Bone marrow smear
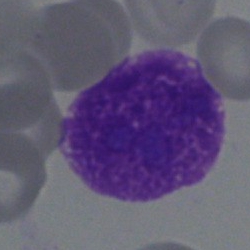 Q: What is shown here?
A: Artifact.